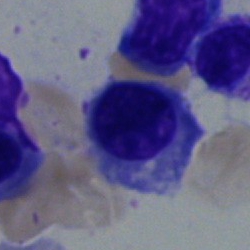
Cell type = nucleated red blood cell.